Bone marrow aspirate smear. MGG-stained — 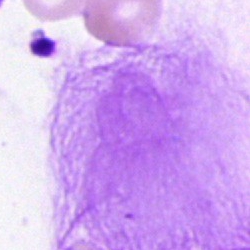 Cell at the center identified as an artifact.